Image size 250×250. Bone marrow smear: 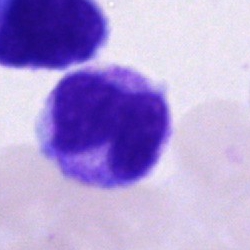 An unidentifiable cell.